MGG-stained · bone marrow smear.
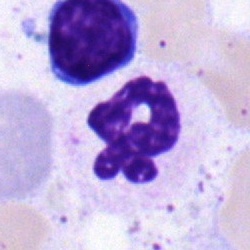

Q: Identify the cell.
A: This is a neutrophil (segmented).